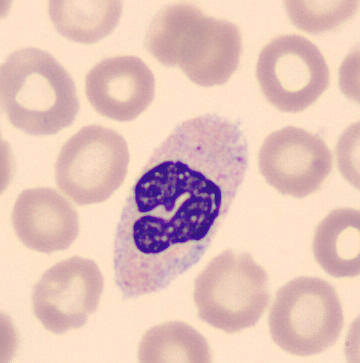

Identified as a band neutrophil.